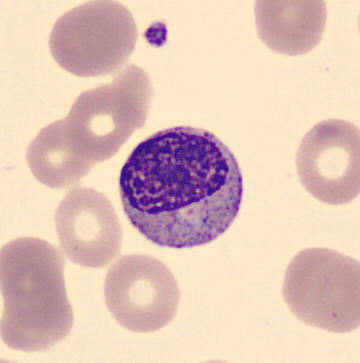
Image: Peripheral blood film.
Morphology — myelocyte.